Bone marrow aspirate smear: 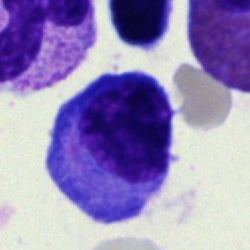 A plasma cell.